Bone marrow aspirate smear; brightfield microscopy, 40× oil immersion:
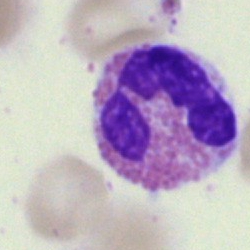Cell: eosinophil.